400×400 px · single-cell crop · peripheral blood film.
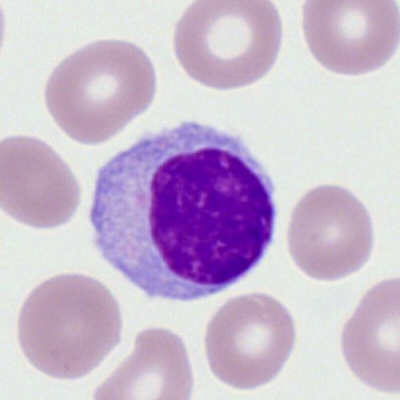

The morphological class is lymphocyte.